Brightfield, 40× oil-immersion objective · bone marrow smear · image size 250×250:
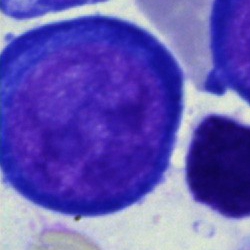Q: What is shown here?
A: This is a proerythroblast.